Single-cell crop. Bone marrow smear: 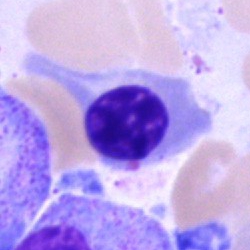Nucleated red cell.